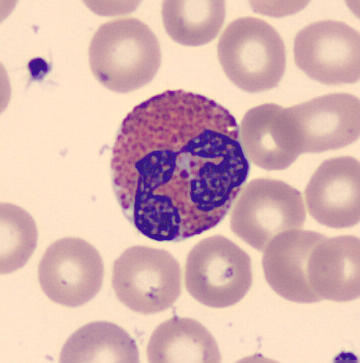Specimen: peripheral blood film.
Cell type: eosinophil.
Lineage: myeloid.